250×250; bone marrow smear
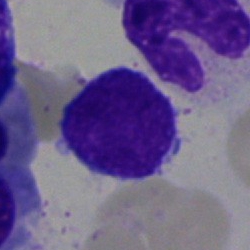 The morphological class is lymphocyte.